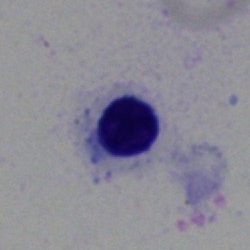Single-cell crop from a bone marrow smear: erythroblast.